Image size 250×250; 40× oil immersion; bone marrow smear.
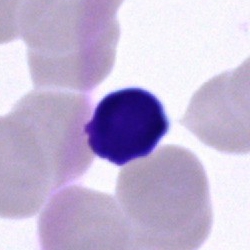
Showing an unidentifiable cell.